Bone marrow smear:
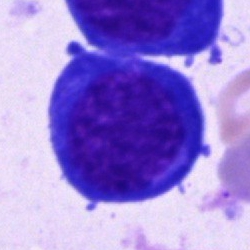
Impression — nucleated red cell.